Bone marrow smear: 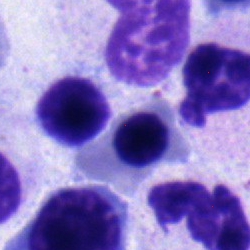
Q: What is shown here?
A: This is a nucleated red blood cell.